Bone marrow aspirate smear:
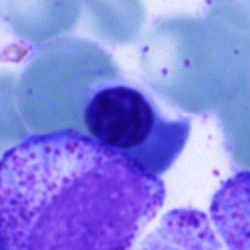Morphological class — nucleated red blood cell.